Bone marrow aspirate smear.
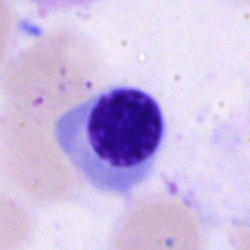Morphology consistent with a normoblast.